Bone marrow aspirate smear.
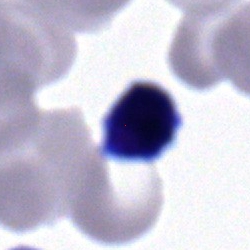 Showing a lymphocyte.